Pappenheim-stained; bone marrow aspirate smear; single-cell crop.
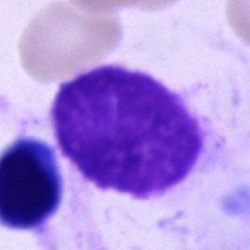

Morphology consistent with an artifact.